Brightfield, 40× oil-immersion objective. Field centered on one cell. Bone marrow smear: 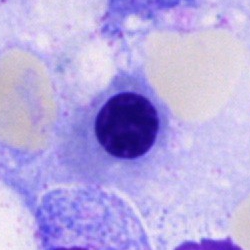Q: What cell is this?
A: A nucleated red blood cell.